Bone marrow aspirate smear. Cell of interest centered in the field.
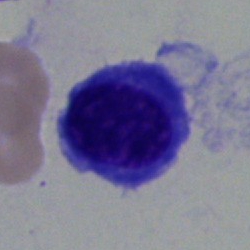Cell at the center identified as an erythroblast.